Bone marrow aspirate smear: 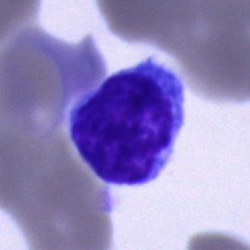

Cell at the center identified as a lymphocyte.